Field centered on one cell. Bone marrow aspirate smear.
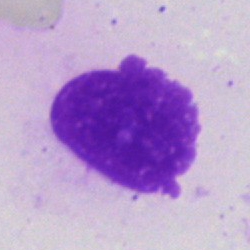 Showing an artifact.